Bone marrow smear.
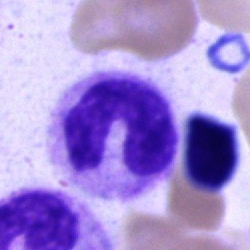 Morphology consistent with a stab cell.